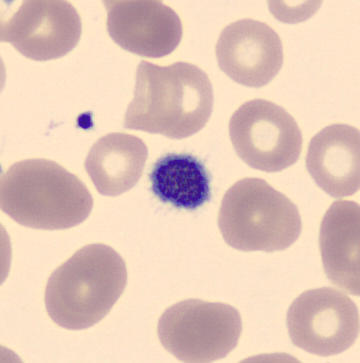

Acquisition: Peripheral blood smear. Q: What is shown here?
A: It is a platelet (thrombocyte).